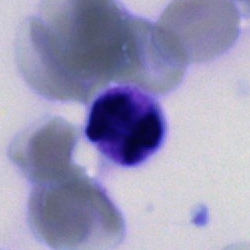{"cell_type": "segmented neutrophil", "lineage": "myeloid"}